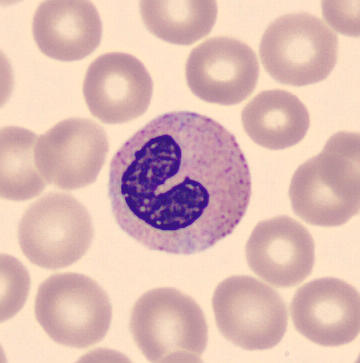Showing a neutrophil (band).

Image: Field centered on one cell; peripheral blood film.